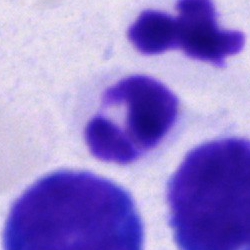
A polymorphonuclear neutrophil on a bone marrow smear.